Bone marrow smear · 250×250:
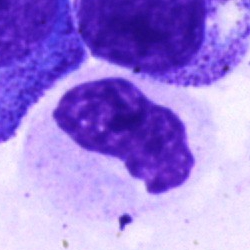
The classification is artifact.